Bone marrow smear: 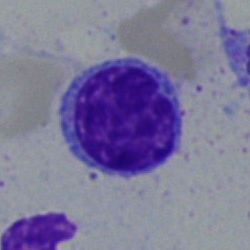A lymphocyte.